May-Grünwald-Giemsa stain · bone marrow smear: 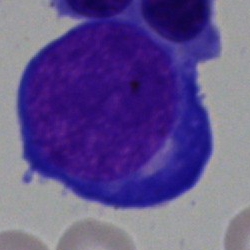
Morphology consistent with a proerythroblast.